Bone marrow aspirate smear — 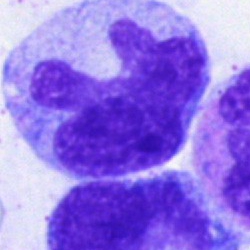
Specimen: bone marrow aspirate smear.
Cell type: monocyte.
Lineage: myeloid.